Bone marrow aspirate smear; 40× objective, oil immersion — 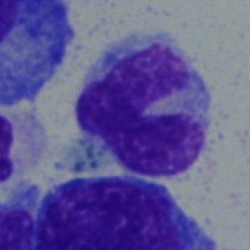This is a monocyte.